Bone marrow aspirate smear: 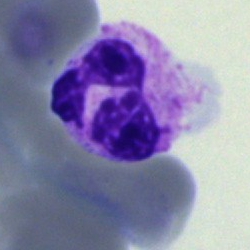

Impression — neutrophil (segmented).